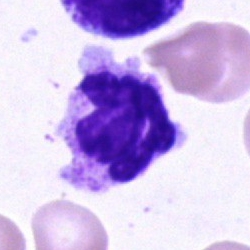 Q: Identify the cell.
A: This is a neutrophil (segmented).